Bone marrow aspirate smear
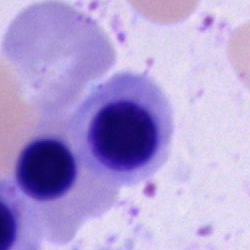Morphology consistent with a nucleated red blood cell.